Bone marrow smear. May-Grünwald-Giemsa/Pappenheim stain: 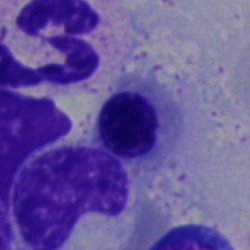

A nucleated red blood cell.